Bone marrow aspirate smear — 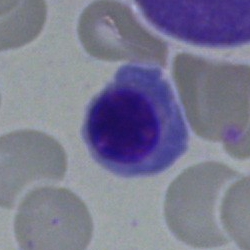 Q: What type of cell is this?
A: It is a normoblast.